Bone marrow aspirate smear: 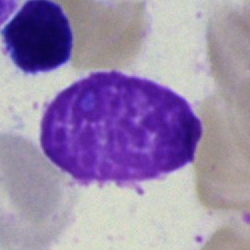 Cell at the center identified as a progranulocyte.